Bone marrow aspirate smear.
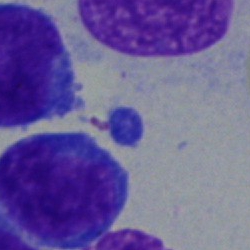Q: What is shown here?
A: Blast cell.